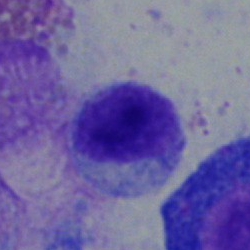
The cell type is myelocyte.